Bone marrow aspirate smear · 40× oil immersion.
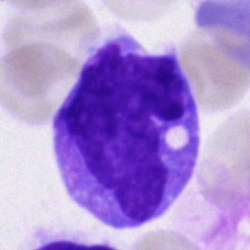Morphological class = monocyte.